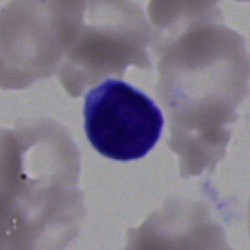

Q: What is shown here?
A: Lymphocyte.